Cell of interest centered in the field · bone marrow aspirate smear: 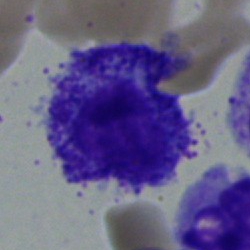The morphological class is progranulocyte.